40× objective, oil immersion · bone marrow smear — 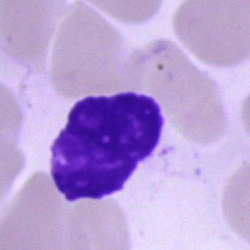
Impression → artifact.